Bone marrow aspirate smear:
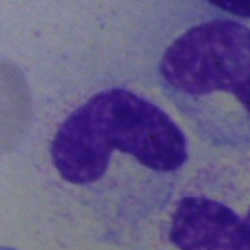Showing a neutrophil (band).